Bone marrow aspirate smear:
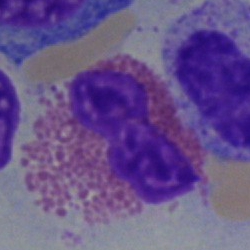 Q: What type of cell is this?
A: An eosinophil.